250×250 px; bone marrow aspirate smear
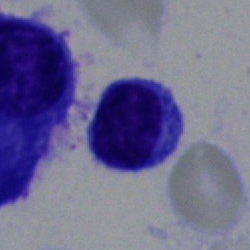 Q: What type of cell is this?
A: Lymphocyte.